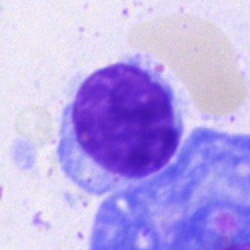
Q: What cell is this?
A: This is a lymphocyte.